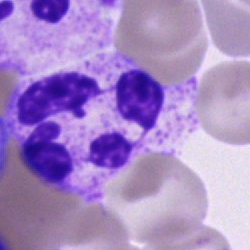

Cell at the center identified as a neutrophil (segmented).